Bone marrow aspirate smear — 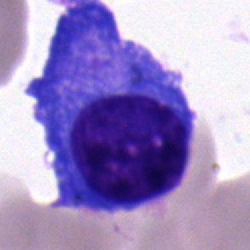
Classification — plasmacyte.